Bone marrow smear:
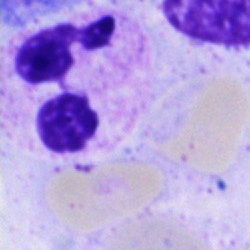

Polymorphonuclear neutrophil.